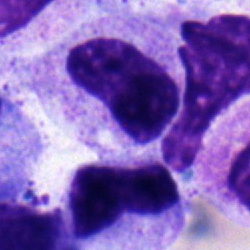

Metamyelocyte.